Bone marrow aspirate smear:
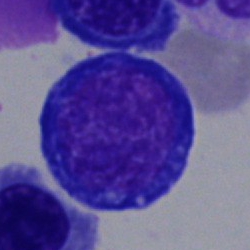

Cell type = erythroblast.